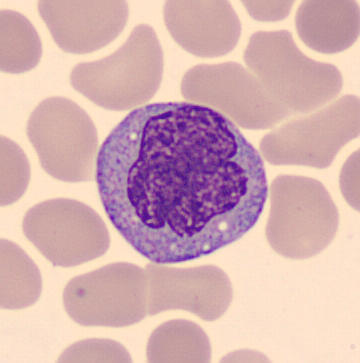 Morphology — monocyte.
360×363. Peripheral blood film.